250×250 · bone marrow smear:
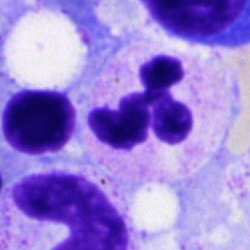Cell = polymorphonuclear neutrophil.